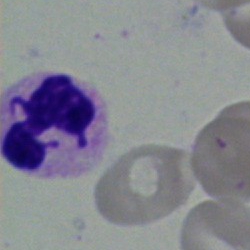

Cell = neutrophil (segmented).